Peripheral blood smear — 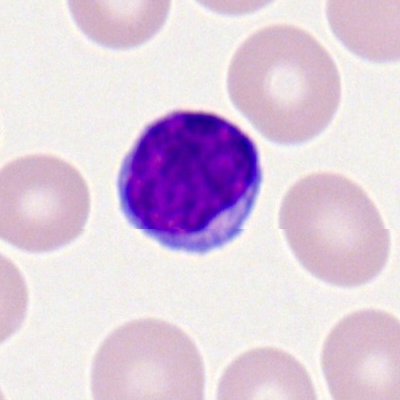 Cell at the center identified as a typical lymphocyte.